Bone marrow aspirate smear; Pappenheim-stained; single-cell crop: 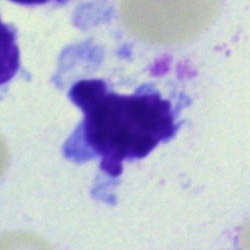Cell — artefact.